40× objective, oil immersion · bone marrow aspirate smear · 250 by 250 pixels — 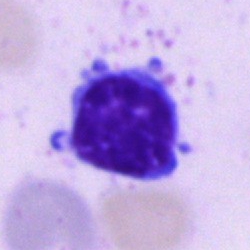Q: Identify the cell.
A: It is a lymphocyte.